Bone marrow smear. 40× oil immersion.
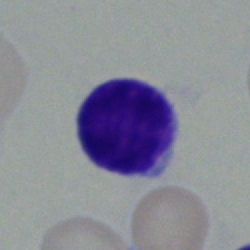Classification = lymphocyte.